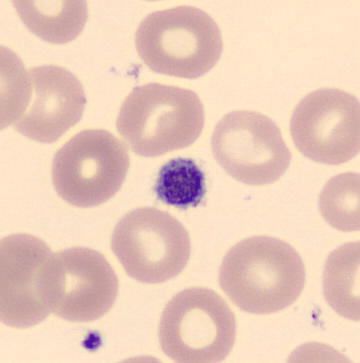 Image: Peripheral blood smear. Q: What is this?
A: Platelet (thrombocyte).